Bone marrow aspirate smear:
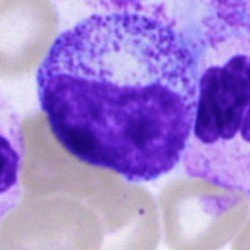

Specimen: bone marrow aspirate smear.
Morphological class: progranulocyte.
Lineage: myeloid.